Single-cell crop · bone marrow smear — 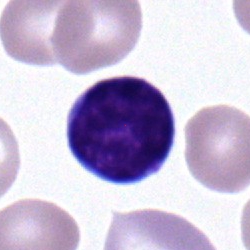
Q: What type of cell is this?
A: Lymphocyte.